Bone marrow aspirate smear — 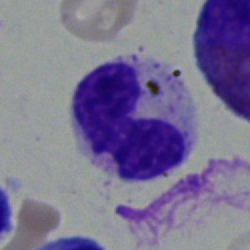 Showing a stab cell.